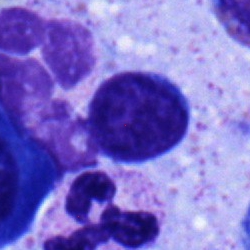
Specimen: bone marrow smear.
Cell type: lymphocyte.